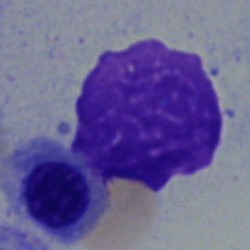This is a nucleated red cell.